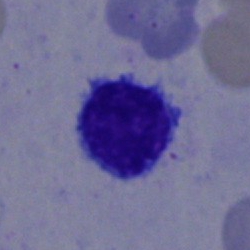 The morphological class is lymphocyte.